May-Grünwald-Giemsa stain; field centered on one cell; bone marrow aspirate smear.
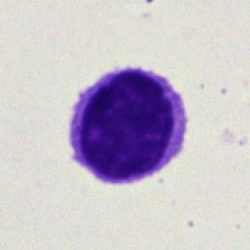Impression — lymphocyte.